Image size 250×250; bone marrow aspirate smear; May-Grünwald-Giemsa stain.
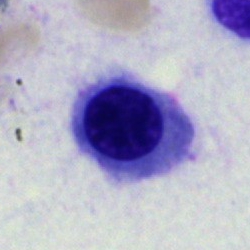
The cell shown is a normoblast.